Single-cell crop; bone marrow smear: 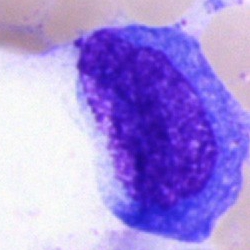This is a blast.